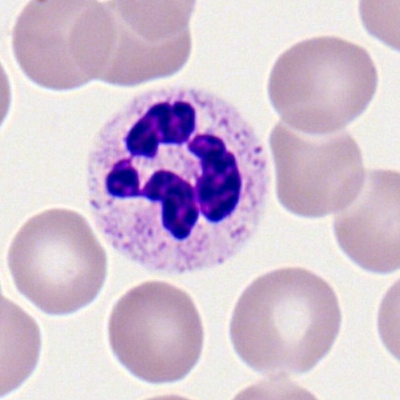
Specimen: peripheral blood film.
Cell type: segmented neutrophil.
Lineage: myeloid.